Brightfield, 100× oil-immersion objective · peripheral blood smear · Romanowsky-stained:
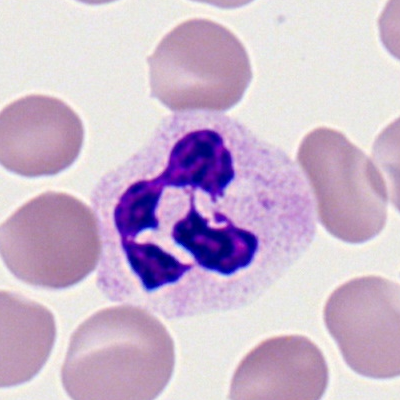 Classification — polymorphonuclear neutrophil.